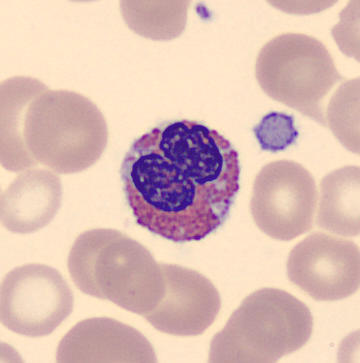

Eosinophilic granulocyte.